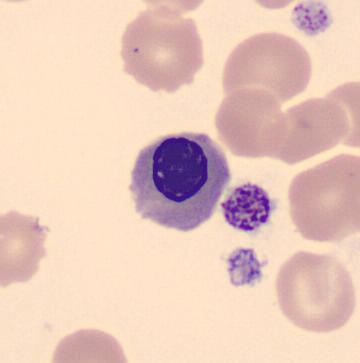
Q: What is shown here?
A: It is a normoblast.